Bone marrow aspirate smear: 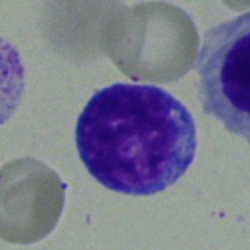 Cell — lymphocyte.